Bone marrow aspirate smear: 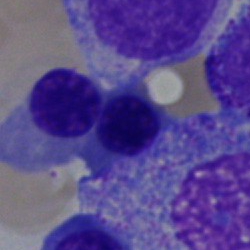Specimen: bone marrow aspirate smear.
Classification: normoblast.
Lineage: erythroid.